Bone marrow aspirate smear: 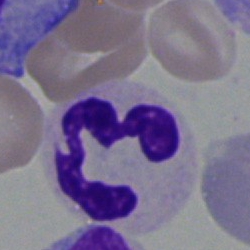Cell — neutrophil (segmented).